Bone marrow smear; May-Grünwald-Giemsa/Pappenheim stain:
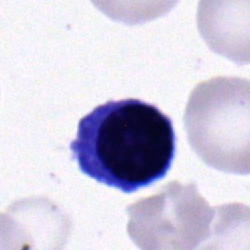

Q: What type of cell is this?
A: A nucleated red blood cell.